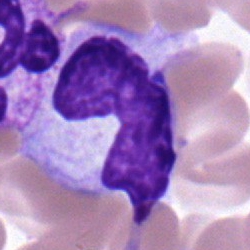 A band-form neutrophil.